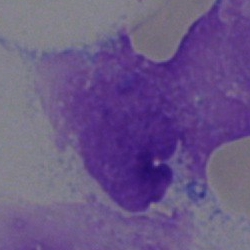Q: What is shown here?
A: This is an artefact.